Image size 250×250. Bone marrow aspirate smear: 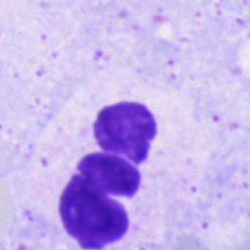Q: What type of cell is this?
A: A polymorphonuclear neutrophil.